Bone marrow smear. 250 by 250 pixels — 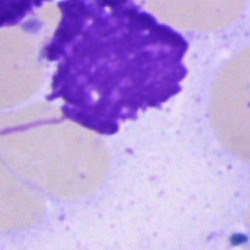 Artifact.